Bone marrow smear; field centered on one cell: 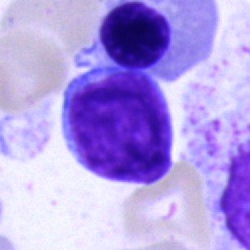 Lymphocyte.